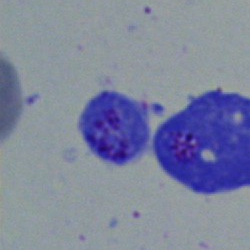

Bone marrow smear showing an artefact.